Brightfield, 40× oil-immersion objective. Bone marrow aspirate smear.
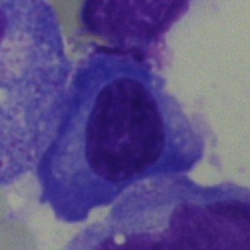The morphological class is plasmacyte.